Bone marrow aspirate smear · 40× oil immersion: 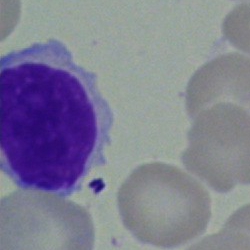Lymphocyte.